Image size 250×250; bone marrow aspirate smear
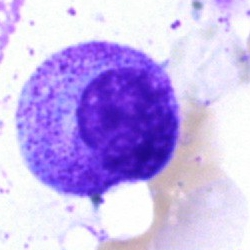 Classification = myelocyte.